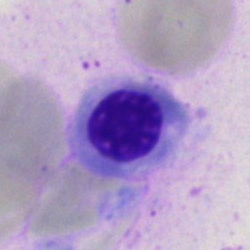

Morphological class: normoblast.